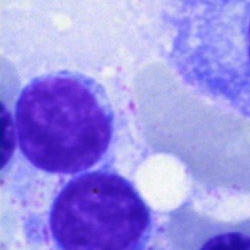

Specimen: bone marrow aspirate smear.
Morphological class: lymphocyte.
Lineage: lymphoid.